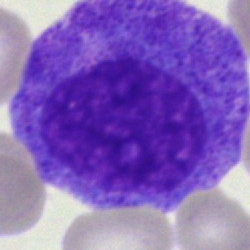 A myelocyte on a bone marrow smear.